Bone marrow smear
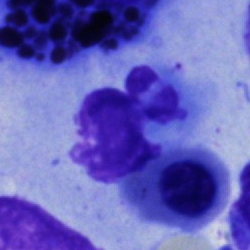 Normoblast.